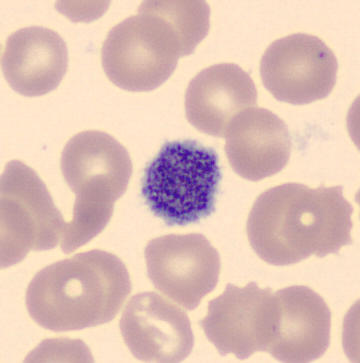 Peripheral blood film.

This is a platelet.